Bone marrow aspirate smear
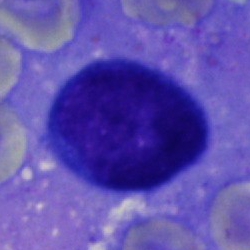
This is an artifact.